Bone marrow aspirate smear — 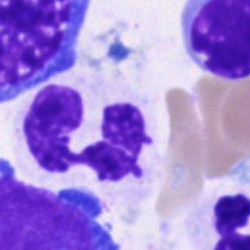
This is a polymorphonuclear neutrophil.